MGG-stained; bone marrow smear:
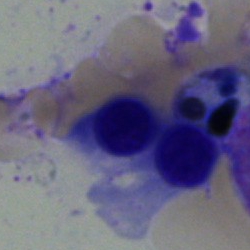
Specimen: bone marrow aspirate smear.
Classification: nucleated red blood cell.
Lineage: erythroid.